Single-cell crop; bone marrow smear — 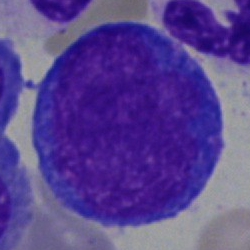Q: Identify the cell.
A: A pronormoblast.